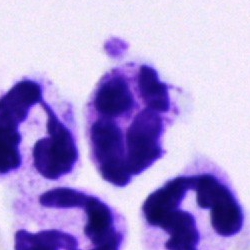 The cell is neutrophil (segmented).